Bone marrow aspirate smear:
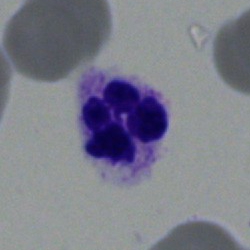 Morphological class: segmented neutrophil.